Single-cell crop. Bone marrow smear
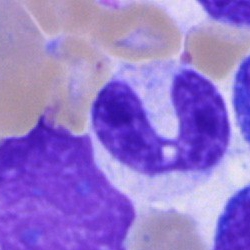

Impression — band neutrophil.